Bone marrow aspirate smear
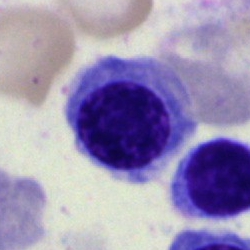
Cell: normoblast.